Bone marrow aspirate smear
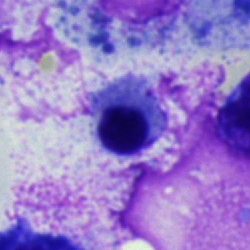Morphology — nucleated red blood cell.